Field centered on one cell · bone marrow aspirate smear:
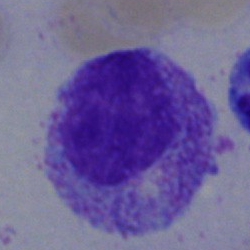Showing a myelocyte.